Bone marrow aspirate smear.
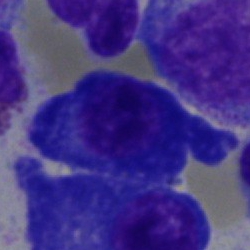
The cell is plasmacyte.